Image size 250×250 · bone marrow aspirate smear · 40× objective, oil immersion
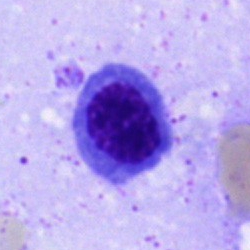Cell at the center identified as an erythroblast.